Bone marrow aspirate smear. Brightfield, 40× oil-immersion objective. 250×250 — 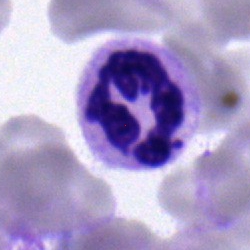
Morphology consistent with a neutrophil (segmented).